250 by 250 pixels. Bone marrow aspirate smear: 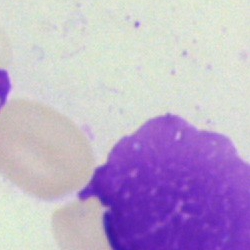
Specimen: bone marrow smear.
Classification: artefact.